Bone marrow aspirate smear: 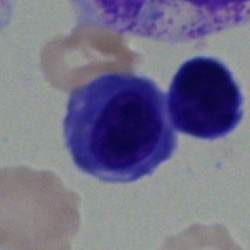

{"cell_type": "nucleated red cell"}